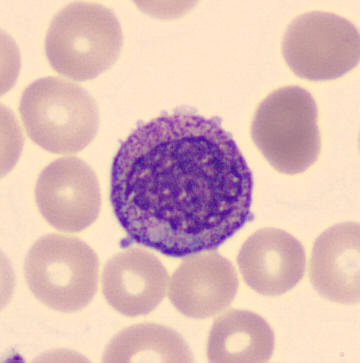The morphological class is myelocyte. Image: Peripheral blood film.